Bone marrow aspirate smear. 250 by 250 pixels: 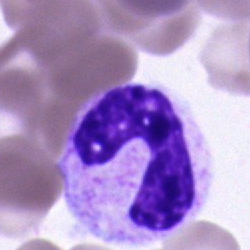 This is a stab cell.